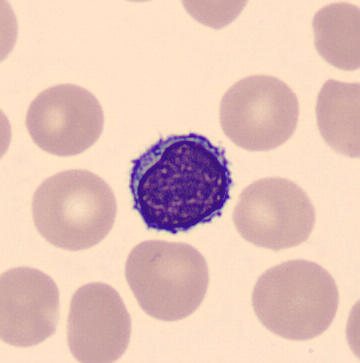The cell shown is a lymphocyte.
Image: Peripheral blood film · CellaVision DM96 digital cell image.